Bone marrow smear — 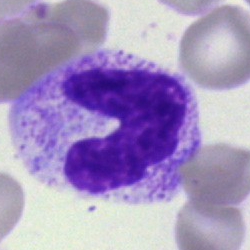

Cell at the center identified as a neutrophil (band).